Bone marrow aspirate smear — 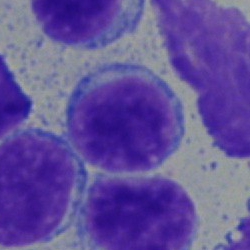
Q: What cell is this?
A: This is a plasma cell.